Bone marrow smear.
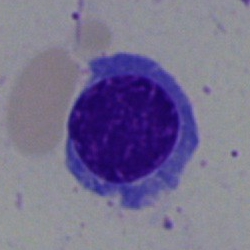
Impression → nucleated red cell.